Bone marrow smear: 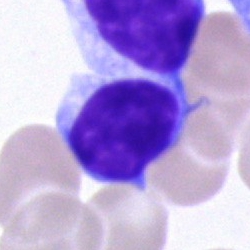 Morphology — lymphocyte.